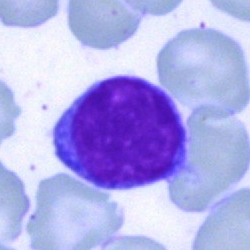Cell at the center identified as a lymphocyte.